Bone marrow smear · cropped around one cell — 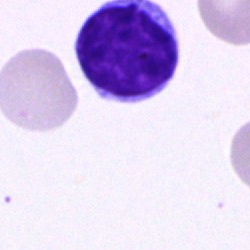{"cell_type": "lymphocyte"}